Bone marrow aspirate smear:
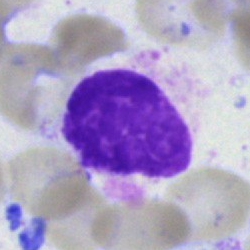Specimen: bone marrow smear.
Classification: artifact.